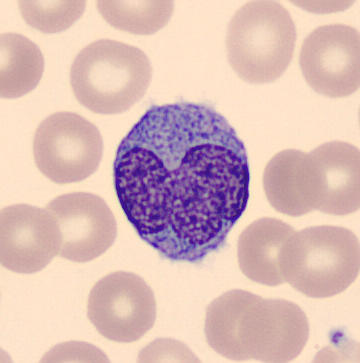 Morphology → monocyte.